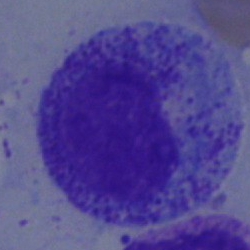

Cell type: myelocyte.